Bone marrow aspirate smear — 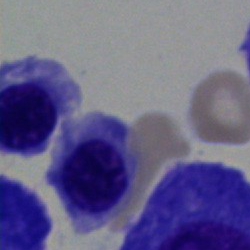 Q: What type of cell is this?
A: It is a nucleated red blood cell.